Automated cell imaging (CellaVision DM96) · peripheral blood film.
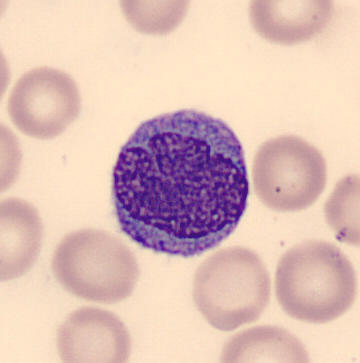 Q: Which cell type is shown here?
A: This is a monocyte.